Bone marrow aspirate smear.
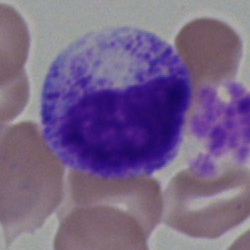Specimen: bone marrow smear.
Cell: metamyelocyte.
Lineage: myeloid.